250×250 · bone marrow aspirate smear · May-Grünwald-Giemsa stain
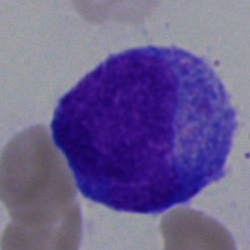

Morphology — promyelocyte.